Bone marrow smear.
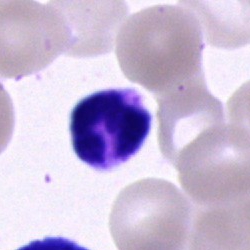
Specimen: bone marrow aspirate smear.
Morphological class: segmented neutrophil.